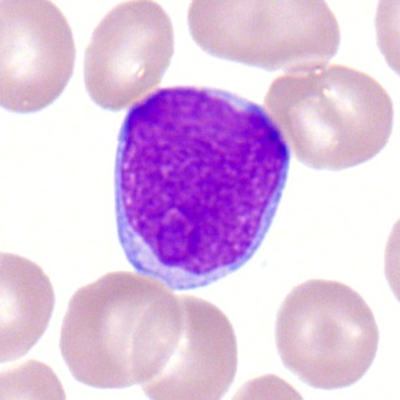Cell type = myeloblast.